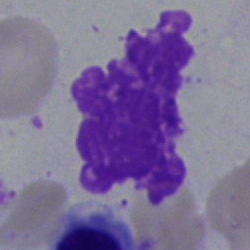

Q: What is shown here?
A: An artefact.